Bone marrow smear:
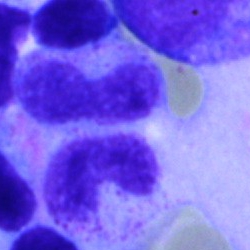 Showing a band-form neutrophil.